Bone marrow aspirate smear. 40× oil immersion. MGG-stained: 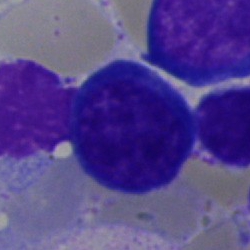 This is a nucleated red blood cell.